Bone marrow aspirate smear; 250 by 250 pixels; brightfield microscopy, 40× oil immersion — 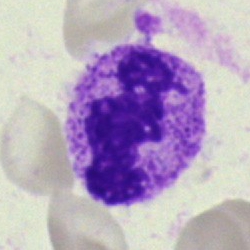

Impression — segmented neutrophil.